Bone marrow smear.
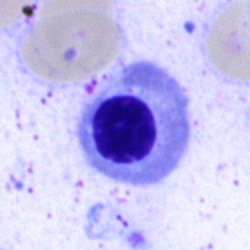

The cell is nucleated red cell.